Cell of interest centered in the field; M8 digital microscope (Precipoint), 100× oil immersion; peripheral blood smear
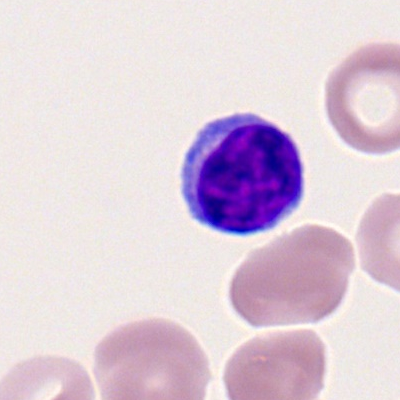 The morphological class is lymphocyte.